Bone marrow aspirate smear
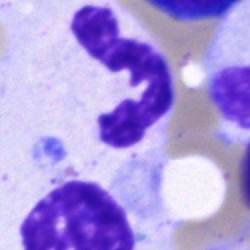Impression → segmented neutrophil.